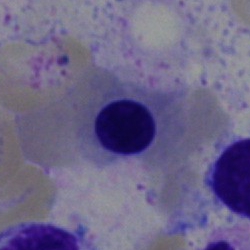
Morphological class = erythroblast.